250 by 250 pixels · bone marrow smear · 40× oil immersion — 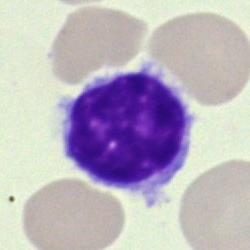 Cell type: lymphocyte.